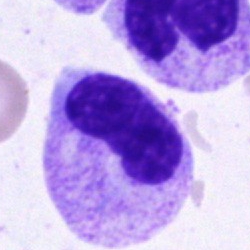Bone marrow aspirate smear, cell at the center — neutrophil (band).